Bone marrow smear. MGG-stained: 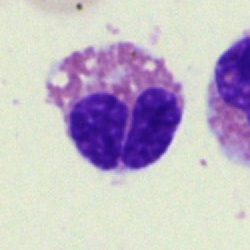

Specimen: bone marrow smear.
Cell: basophil.
Lineage: myeloid.